Bone marrow smear
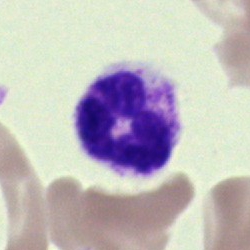
Showing a neutrophil (segmented).